Bone marrow aspirate smear · brightfield microscopy, 40× oil immersion — 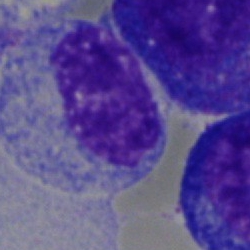Q: Which cell type is shown here?
A: It is an unidentifiable cell.